Peripheral blood film:
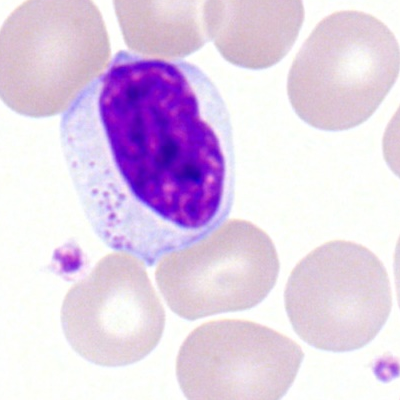

Cell = lymphocyte.